Bone marrow smear
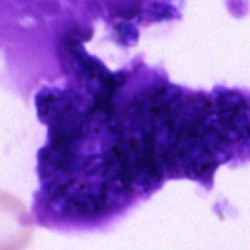Morphology — artefact.